Bone marrow aspirate smear. Field centered on one cell:
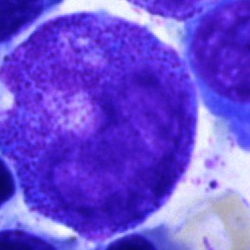

Q: What is the morphological classification of this cell?
A: This is a progranulocyte.